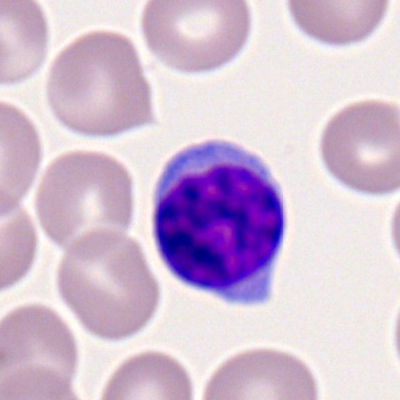 Q: What type of cell is this?
A: It is a lymphocyte.